Bone marrow aspirate smear
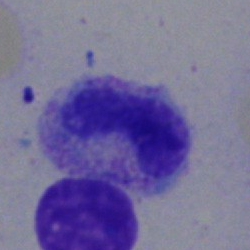
Cell type = stab cell.